Brightfield microscopy, 40× oil immersion · bone marrow aspirate smear: 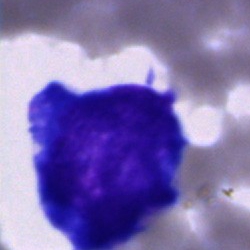
A blast.